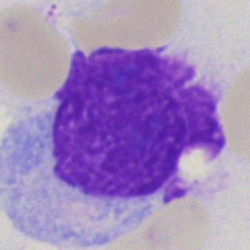The morphological class is artefact.